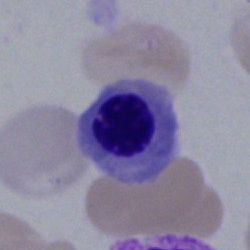
Cell type: nucleated red blood cell.